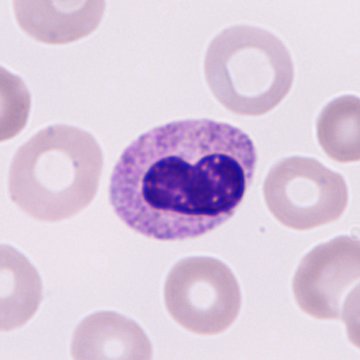Single-cell crop from a peripheral blood smear: immature granulocyte (promyelocyte, myelocyte or metamyelocyte).